M8 digital microscope (Precipoint), 100× oil immersion; peripheral blood smear; Romanowsky-stained — 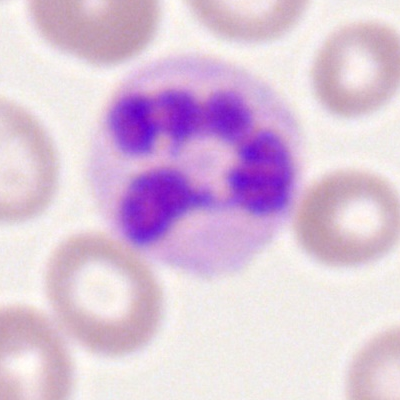
Classification = polymorphonuclear neutrophil.